250×250 · bone marrow smear: 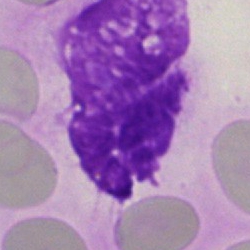Morphology — artefact.